Bone marrow aspirate smear: 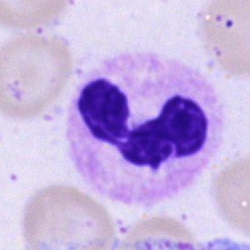 This is a neutrophil (segmented).